Bone marrow aspirate smear
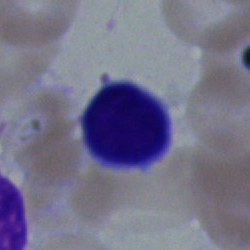
Lymphocyte.